Bone marrow smear — 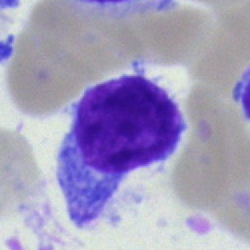 Q: Which cell type is shown here?
A: A lymphocyte.